Bone marrow aspirate smear
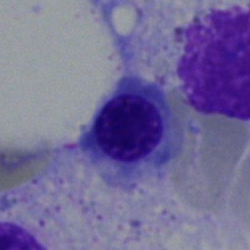 Q: What cell is this?
A: Normoblast.